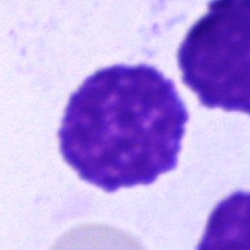 The cell shown is an artefact.